250 by 250 pixels. Bone marrow smear.
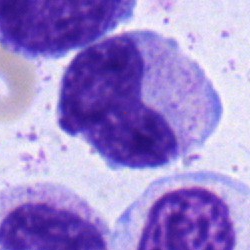

{"cell_type": "metamyelocyte", "lineage": "myeloid"}